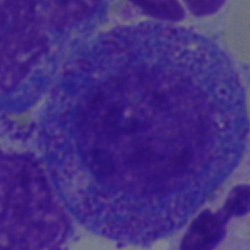Morphology consistent with a promyelocyte.